Bone marrow smear.
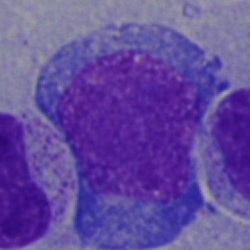

Morphology consistent with a blast.